Bone marrow smear
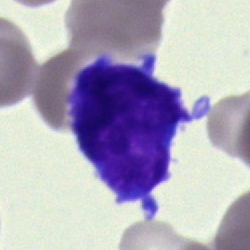 A blast.